Field centered on one cell; bone marrow smear — 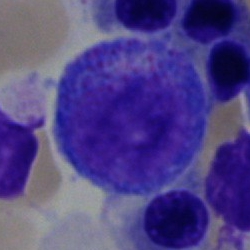 Q: What is shown here?
A: It is a myelocyte.